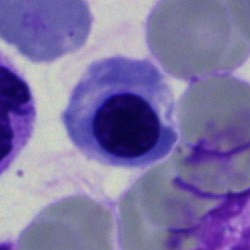
Morphology — erythroblast.